Pappenheim-stained; bone marrow aspirate smear — 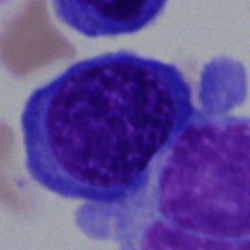Morphology consistent with an erythroblast.